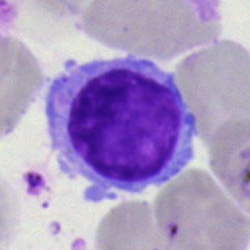Morphology consistent with a lymphocyte.